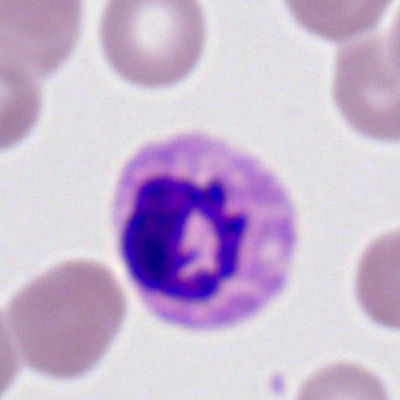

The morphological class is segmented neutrophil.